Bone marrow smear; 40× oil immersion.
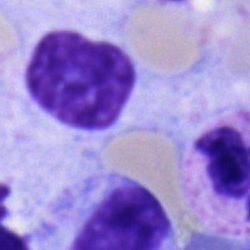

The cell shown is a metamyelocyte.